Bone marrow aspirate smear. 250×250.
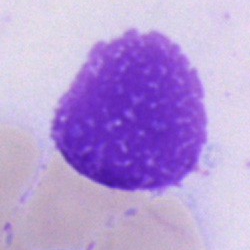

{"cell_type": "artifact"}